Cell of interest centered in the field; bone marrow aspirate smear
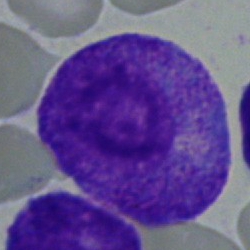 Morphology — promyelocyte.